Bone marrow smear: 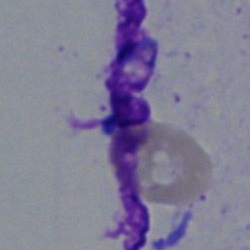 Morphological class — artifact.